Bone marrow aspirate smear:
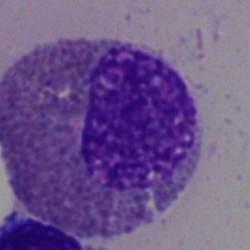
Morphology — eosinophil.